Bone marrow smear.
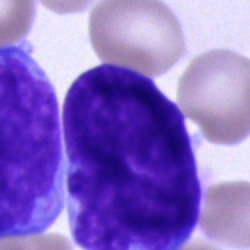A blast cell.